Bone marrow smear · 250 by 250 pixels
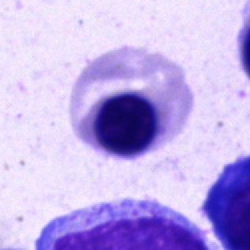 Cell type — nucleated red blood cell.